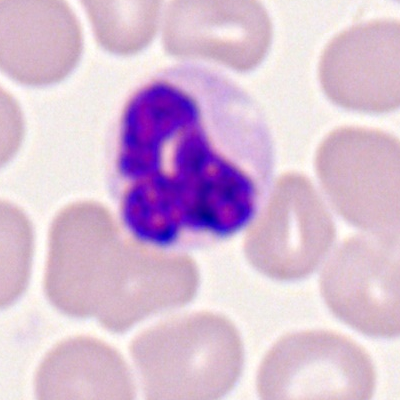This is a polymorphonuclear neutrophil.